Bone marrow aspirate smear: 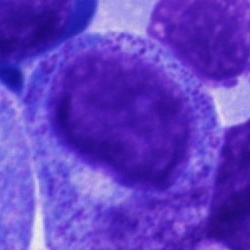Q: Which cell type is shown here?
A: It is a promyelocyte.